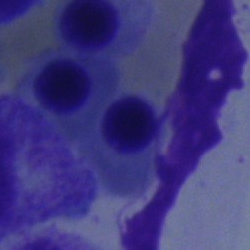

Impression — nucleated red cell.